Peripheral blood smear
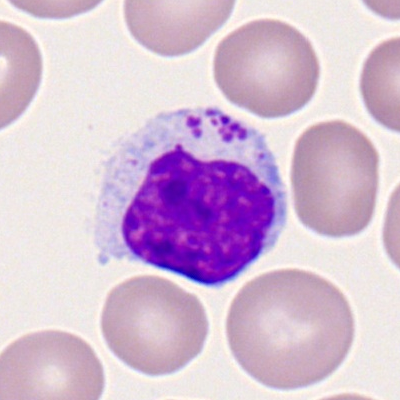 The cell shown is a typical lymphocyte.